Bone marrow smear
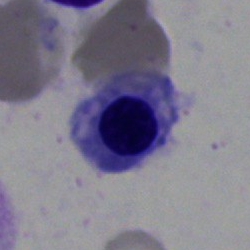

Morphological class = erythroblast.